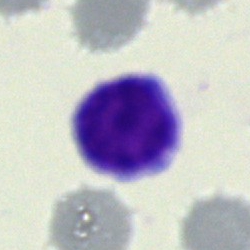 A lymphocyte.